Bone marrow aspirate smear: 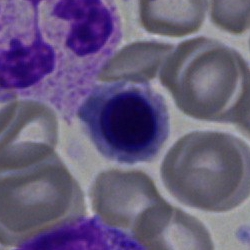
Cell at the center identified as an erythroblast.